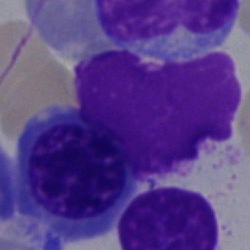 Morphological class = artefact.